Romanowsky stain. Peripheral blood smear — 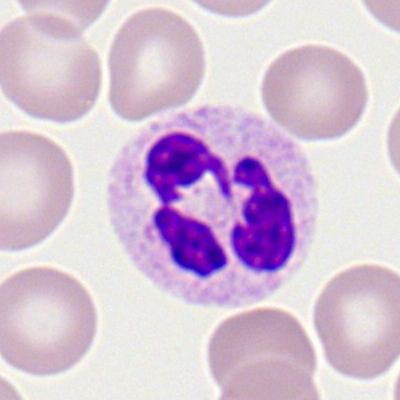

The cell shown is a neutrophil (segmented).